Bone marrow smear
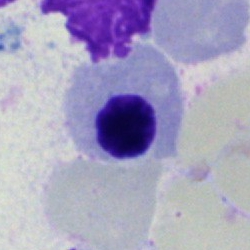 Q: Which cell type is shown here?
A: Nucleated red blood cell.